Bone marrow smear.
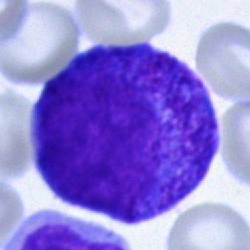 Specimen: bone marrow aspirate smear.
Cell type: progranulocyte.
Lineage: myeloid.